Bone marrow smear · 250×250 px · brightfield microscopy, 40× oil immersion: 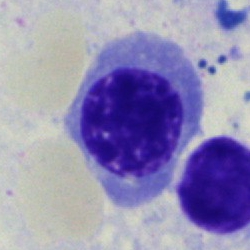

Specimen: bone marrow smear.
Classification: erythroblast.